Field centered on one cell · bone marrow smear — 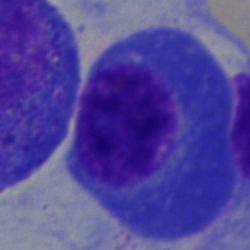 Morphology consistent with a plasma cell.